250×250; 40× objective, oil immersion; bone marrow aspirate smear: 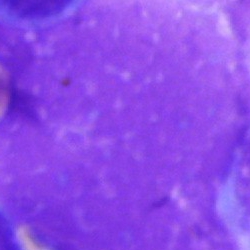

Cell = artifact.